May-Grünwald-Giemsa stain. 40× oil immersion. Bone marrow aspirate smear
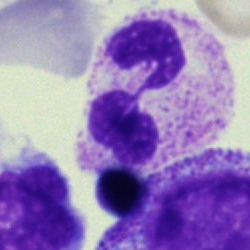

Morphology consistent with a polymorphonuclear neutrophil.